Brightfield microscopy, 40× oil immersion · bone marrow aspirate smear
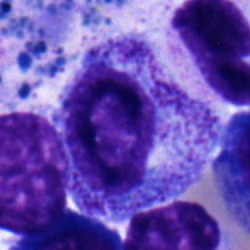This is a progranulocyte.